Bone marrow aspirate smear:
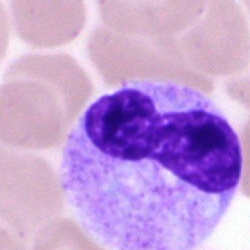
Specimen: bone marrow aspirate smear.
Cell: stab cell.
Lineage: myeloid.